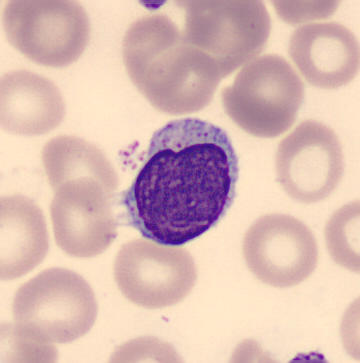

Specimen: peripheral blood smear.
Classification: lymphocyte.
Lineage: lymphoid.